Field centered on one cell. Image size 250×250. Bone marrow smear: 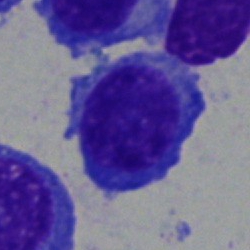

{"cell_type": "plasmacyte", "lineage": "lymphoid"}